Bone marrow aspirate smear.
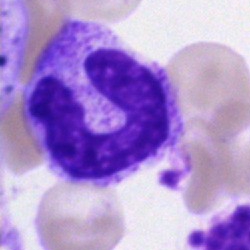
Q: What is shown here?
A: Stab cell.